Bone marrow aspirate smear
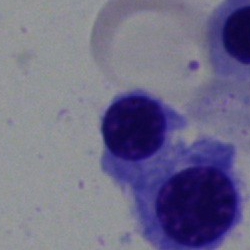 Classification = normoblast.